Bone marrow aspirate smear:
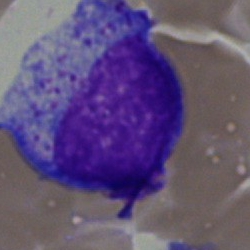

The cell shown is a promyelocyte.